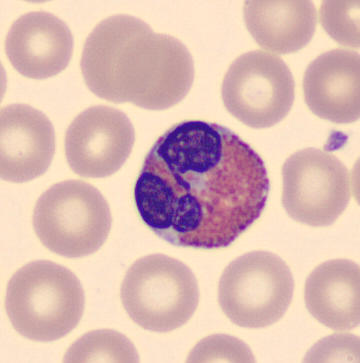 Cell — eosinophil. Image: Peripheral blood smear.